Bone marrow smear:
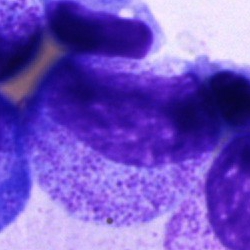

Cell type = progranulocyte.